Bone marrow smear:
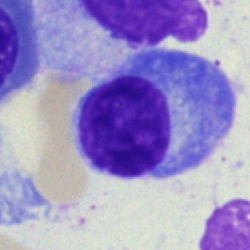

Impression — plasmacyte.